Bone marrow aspirate smear.
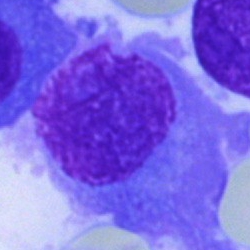
Specimen: bone marrow aspirate smear.
Classification: plasmacyte.